Bone marrow aspirate smear. 40× oil immersion: 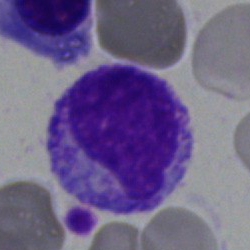

Showing a myelocyte.